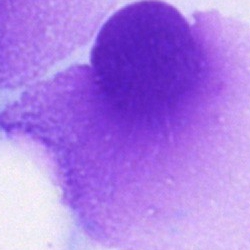

Impression → artefact.